Bone marrow smear · May-Grünwald-Giemsa/Pappenheim stain.
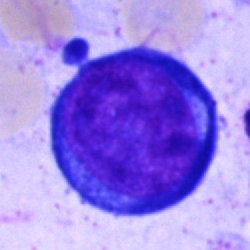

Morphology consistent with a proerythroblast.